Single-cell crop · bone marrow smear · brightfield, 40× oil-immersion objective
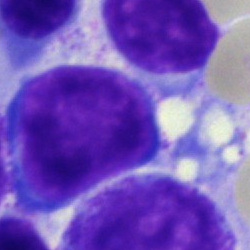
The cell shown is a lymphocyte.